Brightfield microscopy, 40× oil immersion · bone marrow smear.
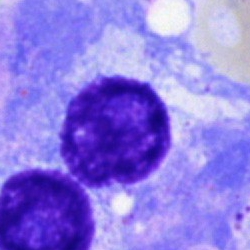 Specimen: bone marrow aspirate smear.
Cell: plasma cell.